Field centered on one cell. MGG-stained. Bone marrow smear — 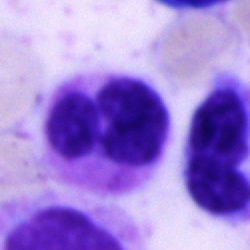 Showing a polymorphonuclear neutrophil.